Bone marrow smear — 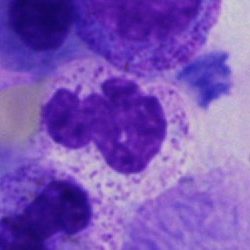
Q: What type of cell is this?
A: It is a polymorphonuclear neutrophil.